Bone marrow aspirate smear; 40× objective, oil immersion
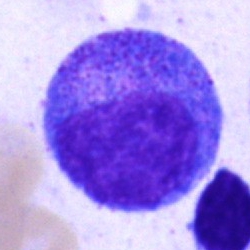
Cell — promyelocyte.